Pappenheim-stained. Field centered on one cell. Bone marrow smear — 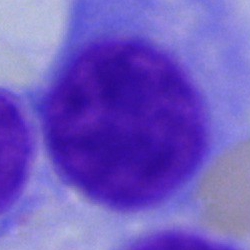Classification: artefact.